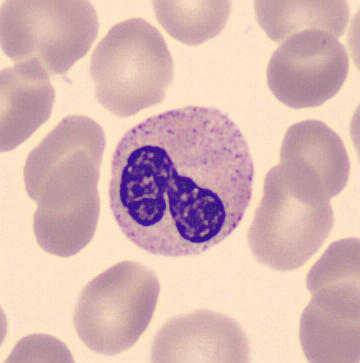The classification is band neutrophil.